Bone marrow aspirate smear — 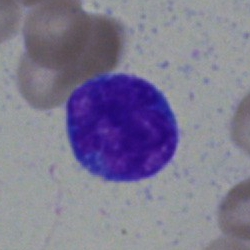

Morphological class = lymphocyte.